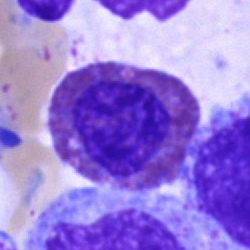 The cell shown is an eosinophilic granulocyte.